Cropped around one cell. Peripheral blood smear. 400 by 400 pixels:
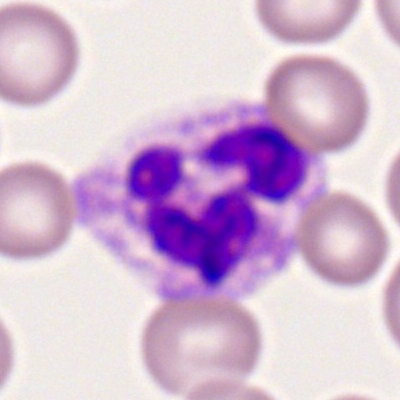

Showing a polymorphonuclear neutrophil.